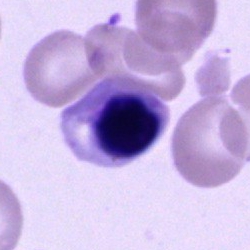 {"cell_type": "nucleated red blood cell"}